Bone marrow aspirate smear: 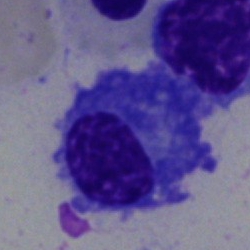
Q: What is shown here?
A: It is a plasmacyte.